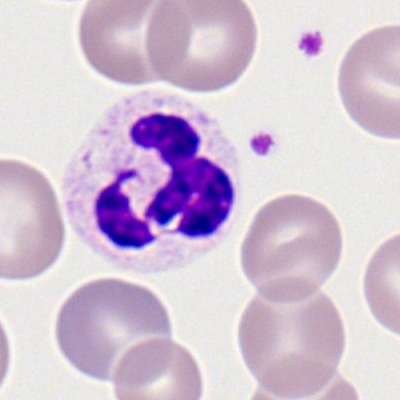Morphology — polymorphonuclear neutrophil.